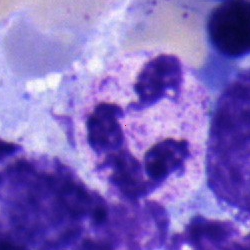
Q: What cell is this?
A: Neutrophil (segmented).